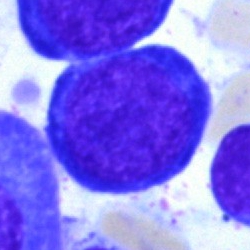

Specimen: bone marrow aspirate smear.
Classification: proerythroblast.